250 by 250 pixels. Bone marrow smear: 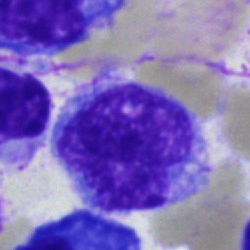
This is a monocyte.